Bone marrow aspirate smear: 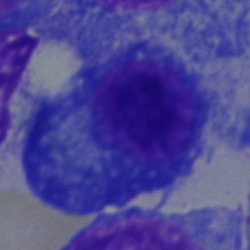 Morphological class = plasmacyte.